Bone marrow smear; 40× objective, oil immersion:
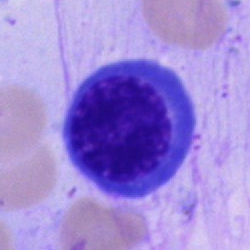
The cell shown is a normoblast.